May-Grünwald-Giemsa/Pappenheim stain. Bone marrow aspirate smear — 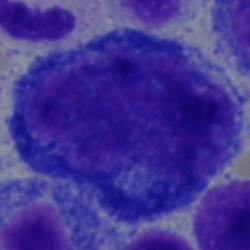

Morphology → progranulocyte.